Bone marrow smear; brightfield, 40× oil-immersion objective; cropped around one cell
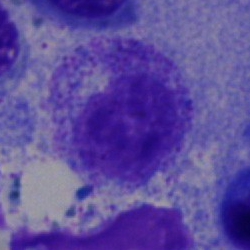
Morphological class — myelocyte.